40× oil immersion. Bone marrow aspirate smear. Image size 250×250
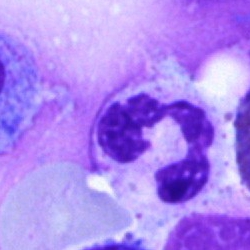

Morphology consistent with a neutrophil (segmented).